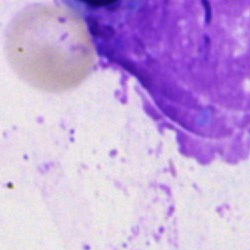
An artefact on a bone marrow smear.